Bone marrow aspirate smear.
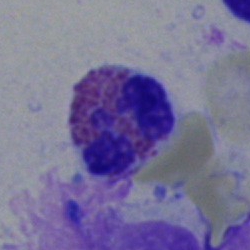
Morphology consistent with an eosinophilic granulocyte.